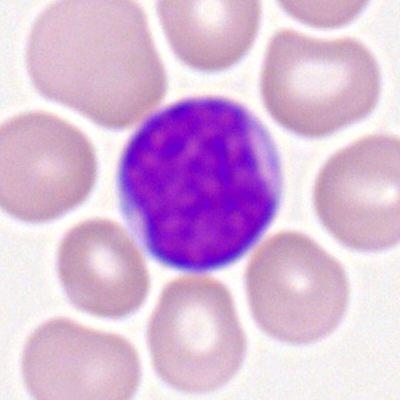

Morphology consistent with a myeloblast.